Bone marrow smear:
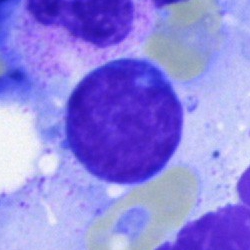

Cell at the center identified as a lymphocyte.